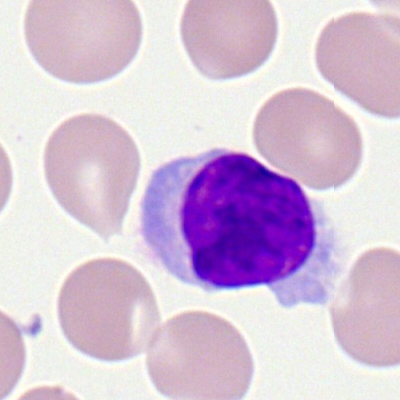
Morphology — typical lymphocyte.